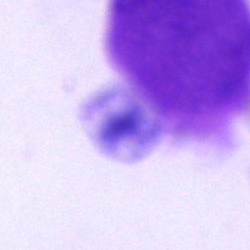

Q: What is shown here?
A: This is an artifact.